Bone marrow aspirate smear.
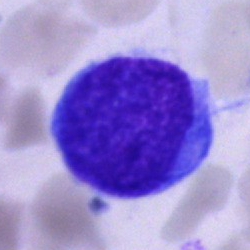Showing an unidentifiable cell.